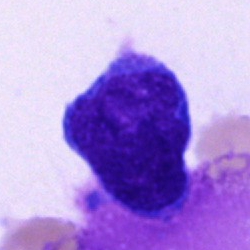
Cell at the center identified as an artifact.